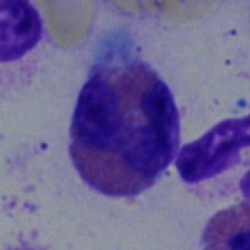 Cell at the center identified as an eosinophil.